Bone marrow aspirate smear · 250×250 — 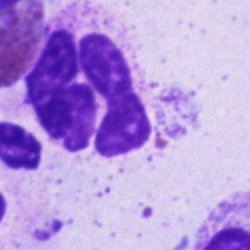

Cell at the center identified as an artefact.